Bone marrow smear — 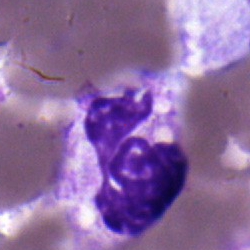

A polymorphonuclear neutrophil.